Bone marrow aspirate smear · 250 by 250 pixels · cropped around one cell
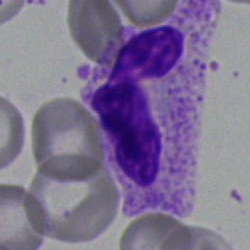

A polymorphonuclear neutrophil.